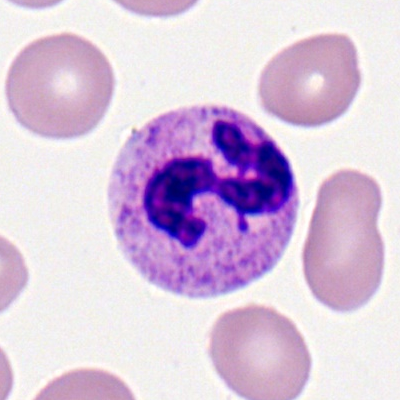
The cell is neutrophil (segmented).